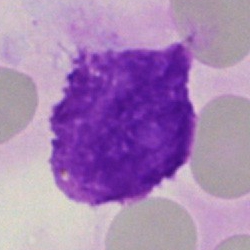 The morphological class is artefact.